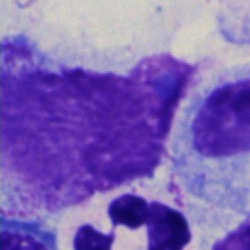 Single-cell crop from a bone marrow smear: artifact.